Peripheral blood smear — 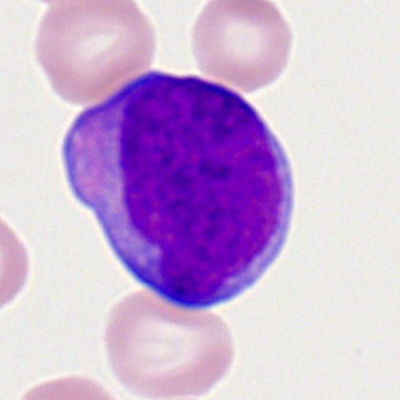
Specimen: peripheral blood film.
Classification: myeloblast.
Lineage: myeloid.